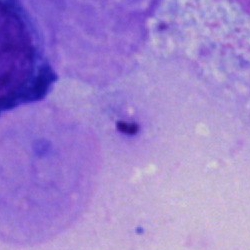 Morphology consistent with an artifact.